Bone marrow smear: 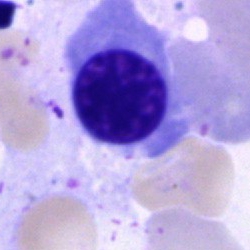 Q: Which cell type is shown here?
A: It is a nucleated red blood cell.